Cell of interest centered in the field. Bone marrow aspirate smear:
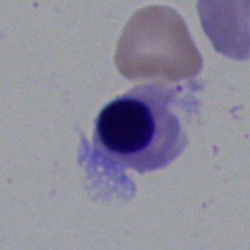
Q: What type of cell is this?
A: It is a nucleated red blood cell.